Bone marrow smear — 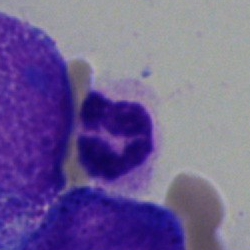 The cell is polymorphonuclear neutrophil.